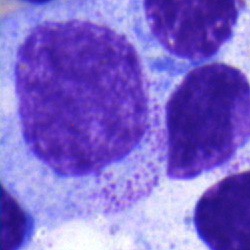
Specimen: bone marrow aspirate smear.
Cell type: myelocyte.
Lineage: myeloid.